Bone marrow aspirate smear:
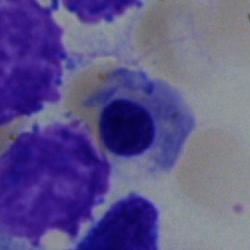 The cell type is normoblast.